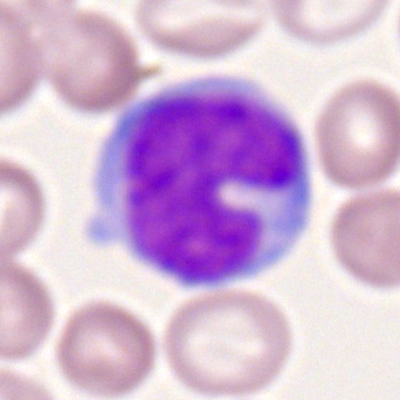

Specimen: peripheral blood film.
Morphological class: monocyte.